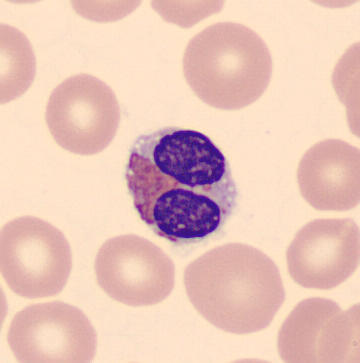 Showing an eosinophil.

Acquisition: Peripheral blood smear. MGG-stained.